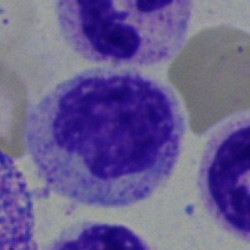

Myelocyte.